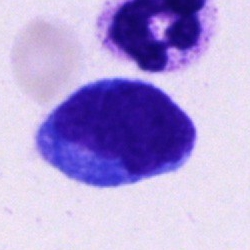

Q: What cell is this?
A: This is a monocyte.